Bone marrow smear:
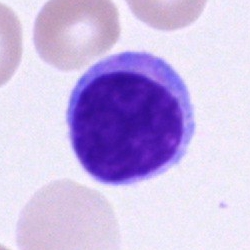

The cell shown is a lymphocyte.